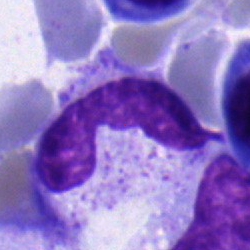

Morphology consistent with a polymorphonuclear neutrophil.